Bone marrow smear.
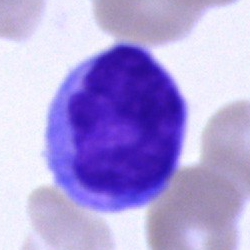
Q: What is shown here?
A: This is an artifact.